250×250 · MGG-stained · bone marrow smear.
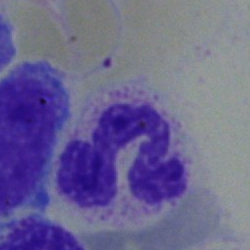 The classification is polymorphonuclear neutrophil.